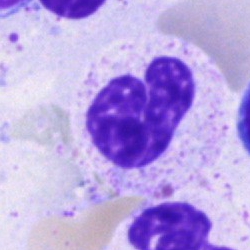A segmented neutrophil.